Bone marrow smear: 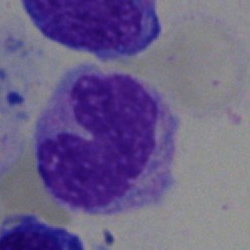
Q: Which cell type is shown here?
A: Band neutrophil.